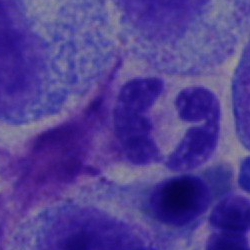
Morphology consistent with a polymorphonuclear neutrophil.